250×250; bone marrow aspirate smear:
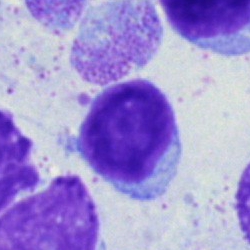

The cell shown is a lymphocyte.